Bone marrow smear. 250 by 250 pixels — 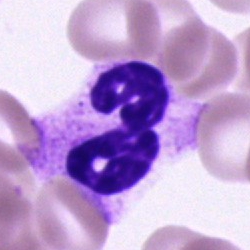Cell type = segmented neutrophil.